Bone marrow aspirate smear: 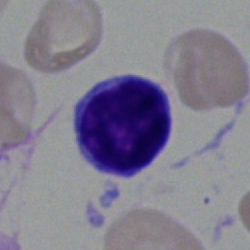
The morphological class is lymphocyte.